Peripheral blood film; 360 by 363 pixels; MGG stain — 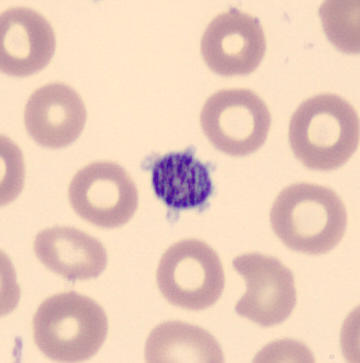Platelet.